Bone marrow smear:
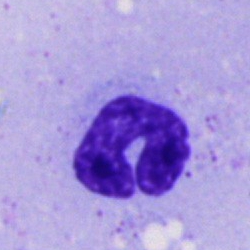

Impression → neutrophil (band).